Field centered on one cell; bone marrow smear; brightfield, 40× oil-immersion objective
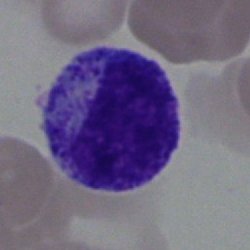
Q: What cell is this?
A: Myelocyte.